Bone marrow aspirate smear. 250×250: 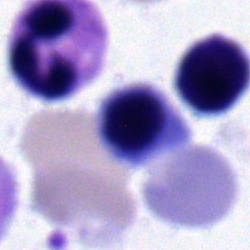
The cell shown is a normoblast.